Bone marrow smear; brightfield, 40× oil-immersion objective: 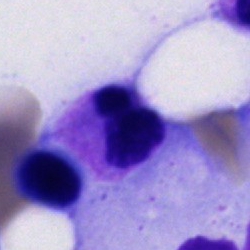

{"cell_type": "polymorphonuclear neutrophil"}